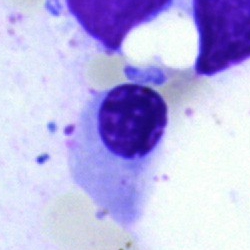 A normoblast.